Bone marrow aspirate smear · MGG-stained: 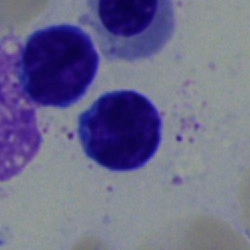
Cell at the center identified as a lymphocyte.